Peripheral blood film — 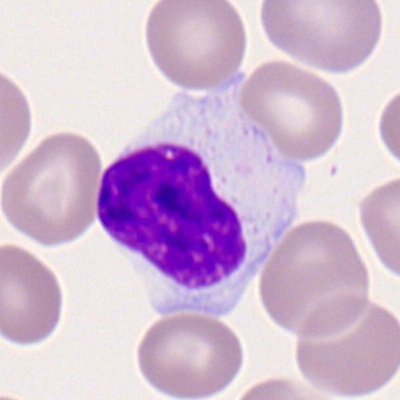

Cell type = lymphocyte.